Bone marrow smear: 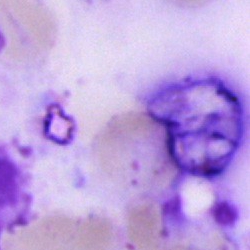Q: What is shown here?
A: This is an artifact.